Bone marrow aspirate smear.
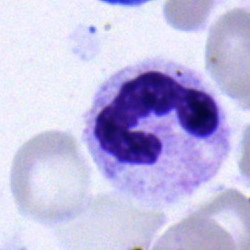Cell — neutrophil (segmented).